Bone marrow smear · cropped around one cell · May-Grünwald-Giemsa stain.
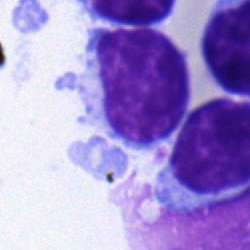
The morphological class is lymphocyte.